Bone marrow aspirate smear.
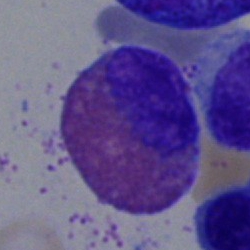
Classification = eosinophil.